Bone marrow aspirate smear
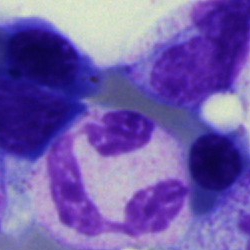 Impression — segmented neutrophil.